Bone marrow aspirate smear; May-Grünwald-Giemsa stain — 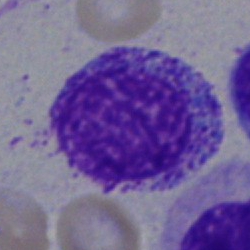Morphological class: myelocyte.